Field centered on one cell; bone marrow aspirate smear; image size 250×250
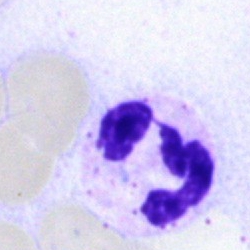Specimen: bone marrow smear.
Classification: neutrophil (segmented).
Lineage: myeloid.